40× oil immersion; bone marrow smear — 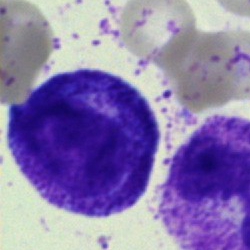
This is a promyelocyte.